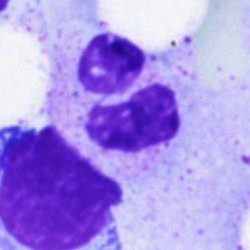

Morphological class: neutrophil (segmented).